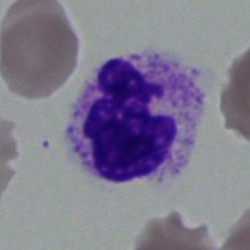
Cell — neutrophil (segmented).